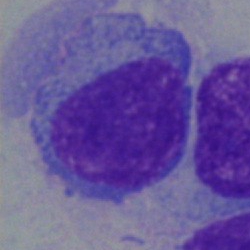 Q: What cell is this?
A: Plasmacyte.